Bone marrow aspirate smear. Brightfield microscopy, 40× oil immersion.
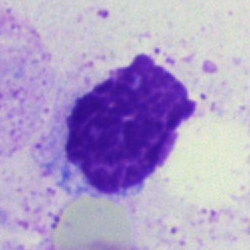

Specimen: bone marrow aspirate smear.
Morphological class: artefact.